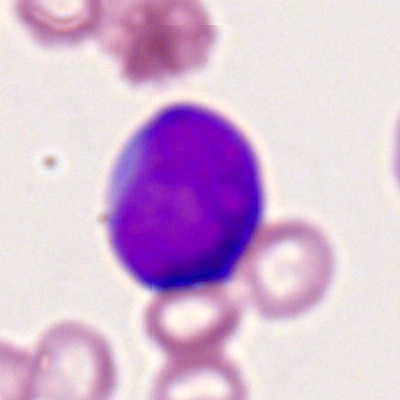
Q: Identify the cell.
A: This is a myeloblast.